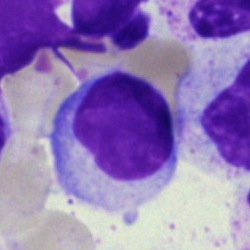
The cell shown is a lymphocyte.